Peripheral blood film:
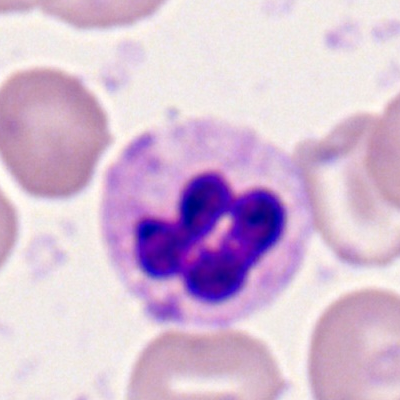Q: Which cell type is shown here?
A: It is a segmented neutrophil.